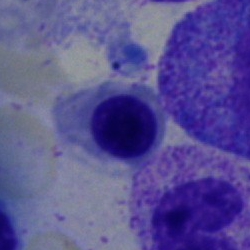

Cell type: normoblast.